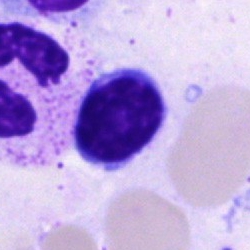 Impression → lymphocyte.